Automated cell imaging (CellaVision DM96) · peripheral blood film — 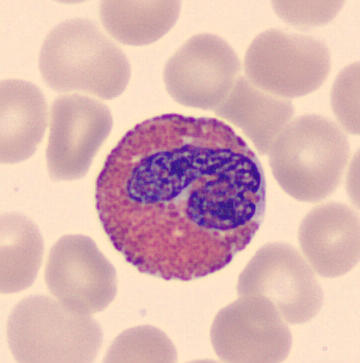
Cell at the center identified as an eosinophilic granulocyte.